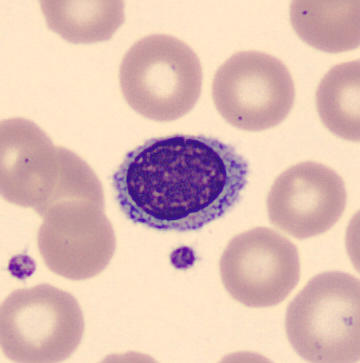The cell shown is a lymphocyte.
Peripheral blood smear.